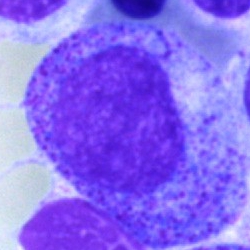

Q: What cell is this?
A: A promyelocyte.